Bone marrow smear · 250×250 px · 40× objective, oil immersion:
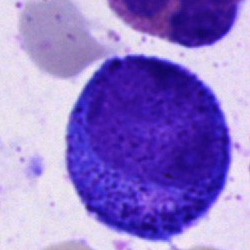Cell: promyelocyte.